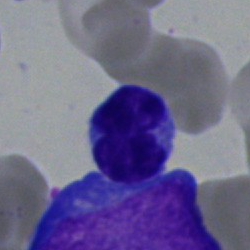Morphological class = lymphocyte.